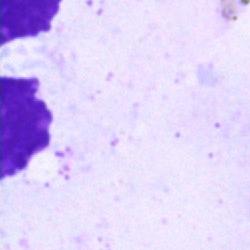Q: What is shown here?
A: Artifact.